Bone marrow aspirate smear; cell of interest centered in the field.
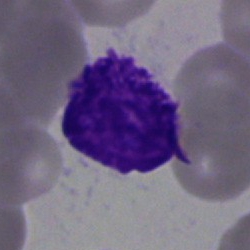
This is an artifact.